Bone marrow smear — 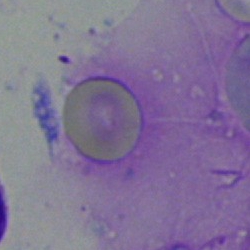 Q: What is shown here?
A: Artefact.